Bone marrow aspirate smear:
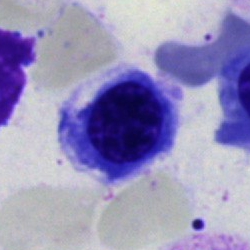

Q: Which cell type is shown here?
A: It is an erythroblast.